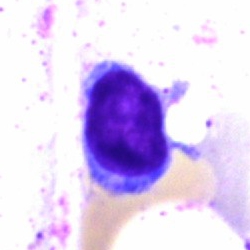 Q: Identify the cell.
A: Lymphocyte.